Bone marrow aspirate smear; Pappenheim-stained:
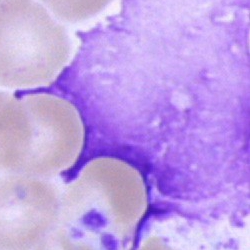
Showing an artifact.